Bone marrow aspirate smear
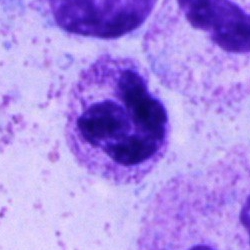Specimen: bone marrow smear.
Morphological class: neutrophil (segmented).